Bone marrow smear — 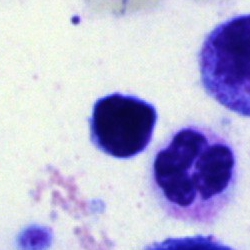Cell: lymphocyte.